Bone marrow aspirate smear — 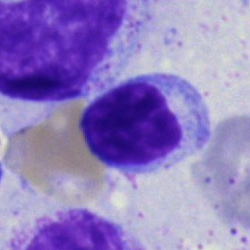
Morphological class = lymphocyte.